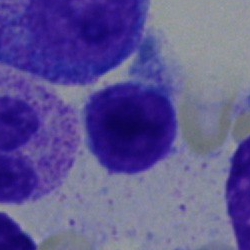

The cell is lymphocyte.